Image size 250×250 · bone marrow aspirate smear: 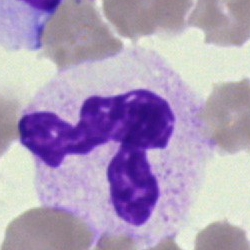Cell: segmented neutrophil.